Bone marrow smear; May-Grünwald-Giemsa/Pappenheim stain:
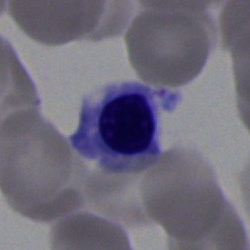 The cell type is nucleated red cell.